Cell of interest centered in the field · bone marrow smear · MGG-stained
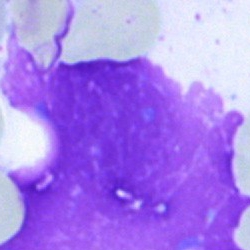Cell at the center identified as an artifact.